Bone marrow smear:
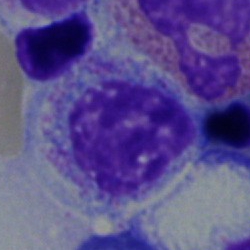Q: Which cell type is shown here?
A: It is a myelocyte.